Bone marrow smear:
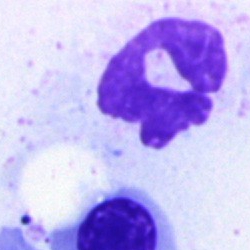

Cell at the center identified as an artifact.